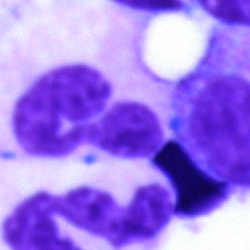
Segmented neutrophil.